Brightfield, 40× oil-immersion objective. Bone marrow smear: 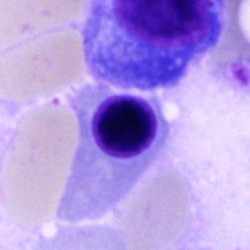

Q: What is shown here?
A: It is an erythroblast.